Bone marrow smear — 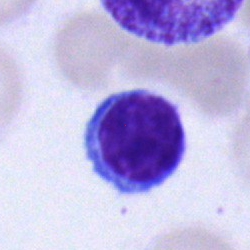
Specimen: bone marrow aspirate smear.
Cell: lymphocyte.